Bone marrow smear: 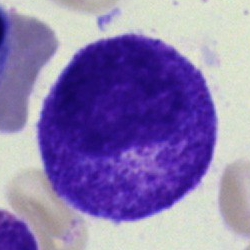Morphology consistent with a myelocyte.